Bone marrow smear. Brightfield microscopy, 40× oil immersion.
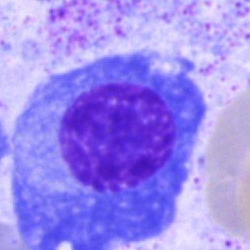

The cell is plasmacyte.